Bone marrow smear.
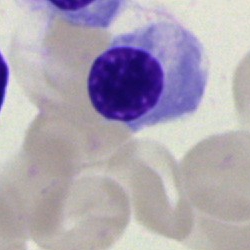 Cell type = nucleated red blood cell.